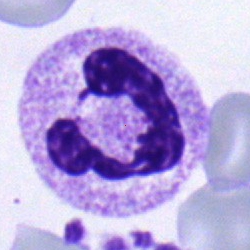 Cell = segmented neutrophil.